Bone marrow smear: 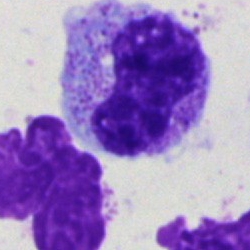

{"cell_type": "neutrophil (band)", "lineage": "myeloid"}